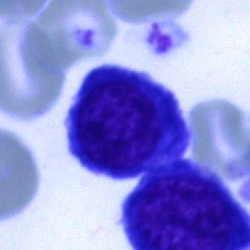 Cell: lymphocyte.